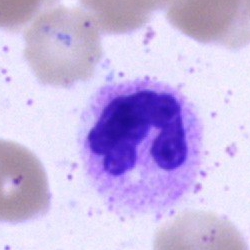
Specimen: bone marrow aspirate smear.
Classification: neutrophil (segmented).
Lineage: myeloid.